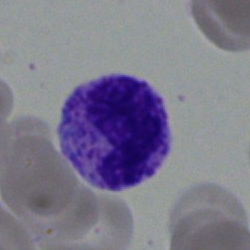

Morphology consistent with a stab cell.